Bone marrow aspirate smear
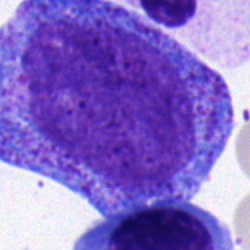Specimen: bone marrow aspirate smear.
Classification: promyelocyte.